Bone marrow smear; cropped around one cell; brightfield, 40× oil-immersion objective:
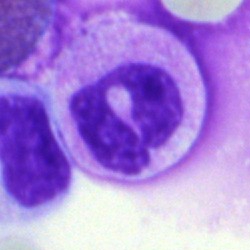Specimen: bone marrow aspirate smear.
Classification: neutrophil (segmented).